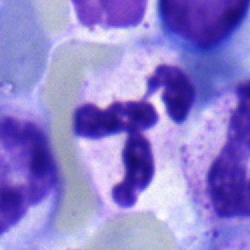

The cell shown is a polymorphonuclear neutrophil.